Bone marrow aspirate smear
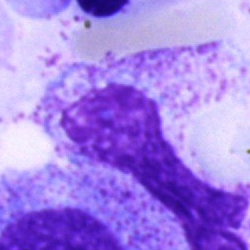
Specimen: bone marrow aspirate smear.
Morphological class: artifact.